250 by 250 pixels. Bone marrow aspirate smear. 40× objective, oil immersion:
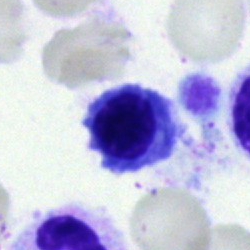The cell shown is a normoblast.